Peripheral blood smear.
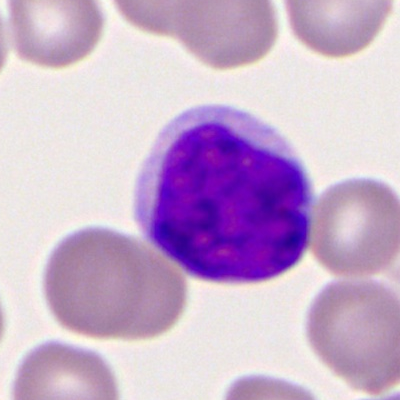

Specimen: peripheral blood film.
Cell: typical lymphocyte.
Lineage: lymphoid.